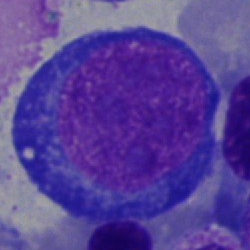 Q: Identify the cell.
A: It is a normoblast.